Bone marrow smear — 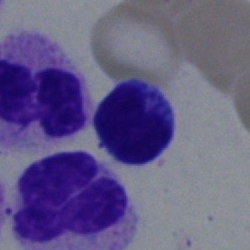

Specimen: bone marrow smear.
Cell: lymphocyte.
Lineage: lymphoid.